Bone marrow aspirate smear:
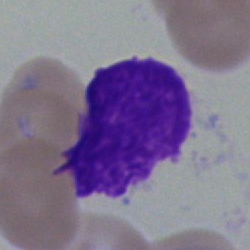

Morphological class — artefact.